Bone marrow aspirate smear · brightfield microscopy, 40× oil immersion:
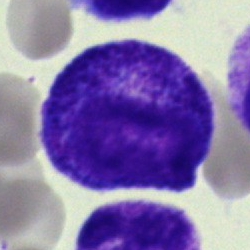 Q: What is shown here?
A: A progranulocyte.